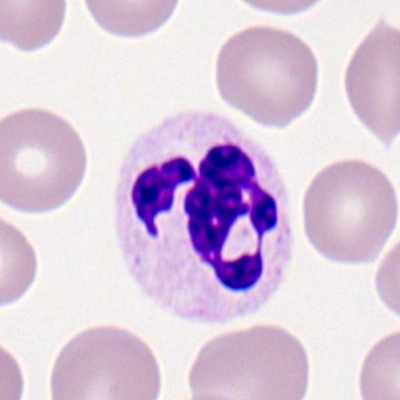
This is a segmented neutrophil.